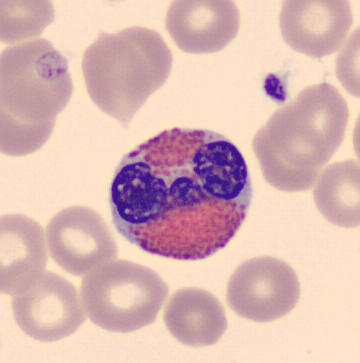Image: Peripheral blood smear.

Cell at the center identified as an eosinophilic granulocyte.